Bone marrow aspirate smear:
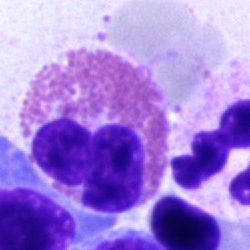 The cell shown is an eosinophilic granulocyte.